Bone marrow aspirate smear
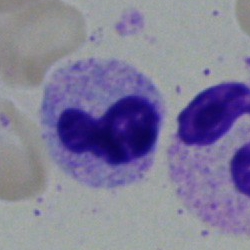 Morphology consistent with a neutrophil (band).